Bone marrow aspirate smear — 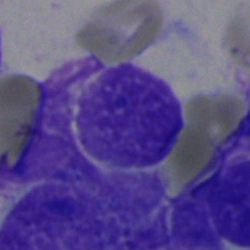Cell — artefact.